Bone marrow smear.
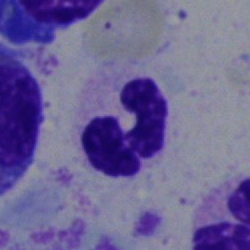

Cell type = segmented neutrophil.